Bone marrow aspirate smear; MGG-stained
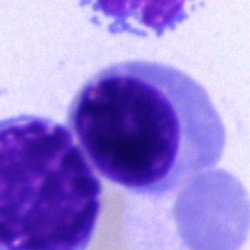
Q: Which cell type is shown here?
A: This is an erythroblast.